Bone marrow smear:
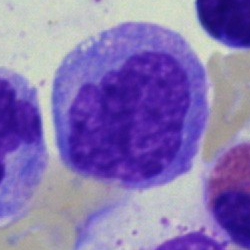 This is a monocyte.